Bone marrow smear: 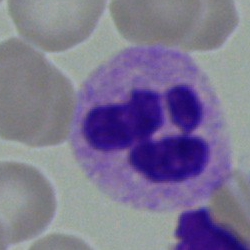Cell type: polymorphonuclear neutrophil.